Bone marrow aspirate smear · cropped around one cell:
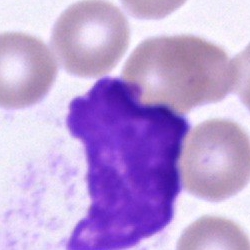

Cell type = unidentifiable cell.